Single-cell crop; bone marrow smear.
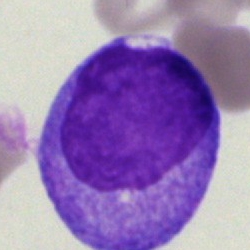Morphology consistent with a blast cell.